Brightfield microscopy, 40× oil immersion · bone marrow aspirate smear.
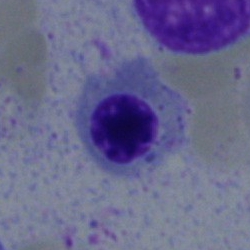 Showing a nucleated red blood cell.